Bone marrow aspirate smear:
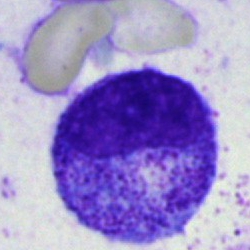 Q: What is the morphological classification of this cell?
A: This is a myelocyte.